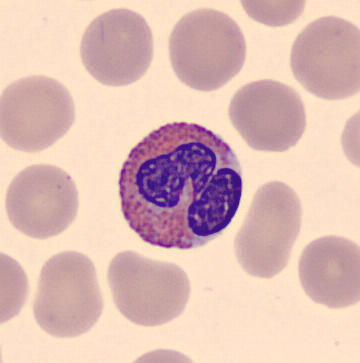Preparation: Peripheral blood film.
This is an eosinophil.